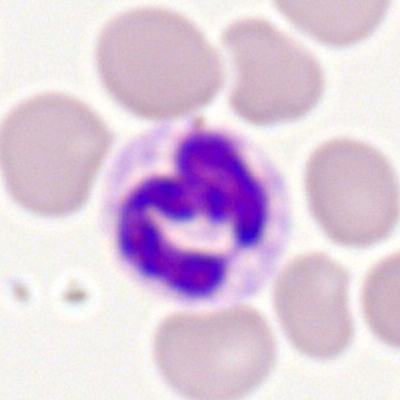
Q: What type of cell is this?
A: This is a neutrophil (segmented).